Bone marrow smear. 40× objective, oil immersion
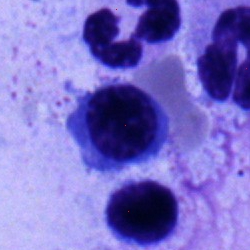Q: What cell is this?
A: This is a lymphocyte.